Peripheral blood smear — 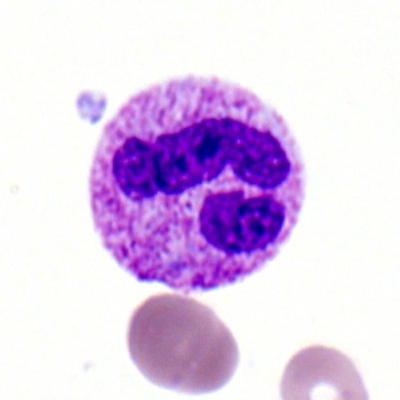 Showing a neutrophil (segmented).